Bone marrow smear. Single-cell crop. May-Grünwald-Giemsa/Pappenheim stain:
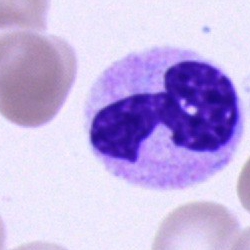 Morphology consistent with a segmented neutrophil.